Romanowsky-type stain · peripheral blood film: 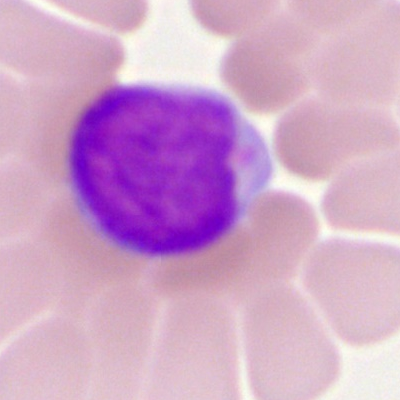

The cell is myeloid blast.